May-Grünwald-Giemsa stain. Bone marrow aspirate smear
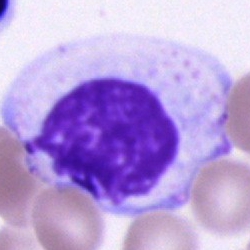

Morphology consistent with an unidentifiable cell.